Bone marrow smear
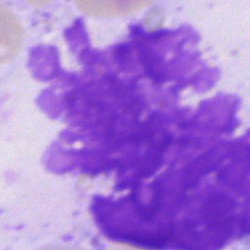{"cell_type": "artifact"}